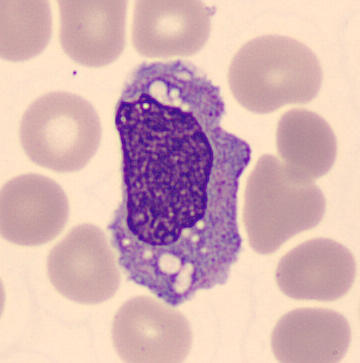
Q: What is this?
A: This is a monocyte. Preparation: Peripheral blood film.